Bone marrow smear — 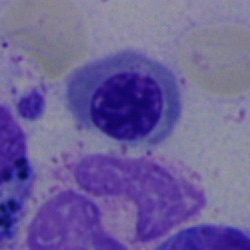
Q: What is the morphological classification of this cell?
A: Erythroblast.